Bone marrow aspirate smear · 40× objective, oil immersion.
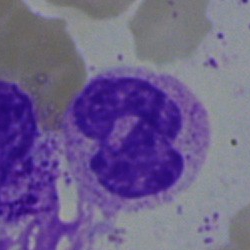
Specimen: bone marrow aspirate smear.
Classification: polymorphonuclear neutrophil.